40× objective, oil immersion · bone marrow smear.
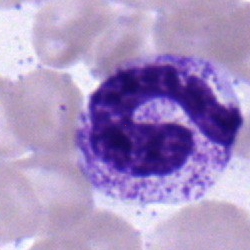 This is a polymorphonuclear neutrophil.